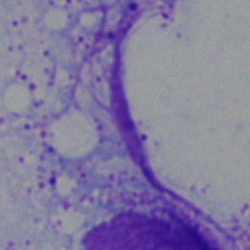Q: What is shown here?
A: Artefact.